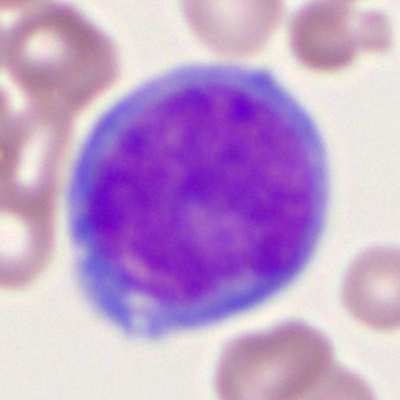
Q: Identify the cell.
A: This is a myeloid blast.